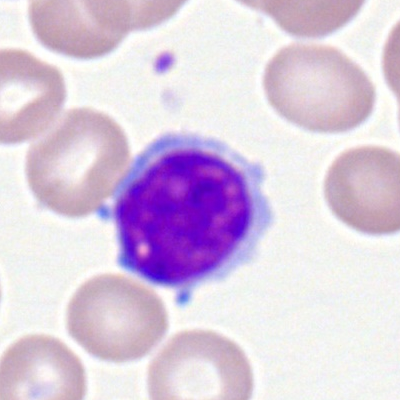

Morphology consistent with a typical lymphocyte.